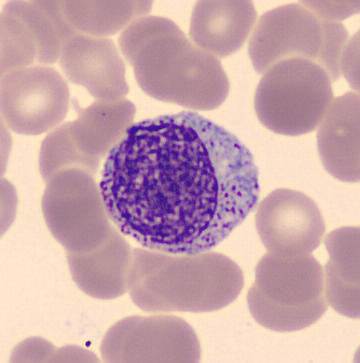 The cell shown is a myelocyte.